Bone marrow aspirate smear — 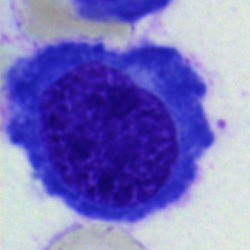
Q: What type of cell is this?
A: It is a normoblast.